Pappenheim-stained; bone marrow aspirate smear.
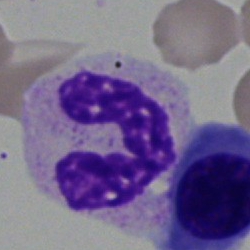
Q: What is shown here?
A: It is a neutrophil (segmented).